Bone marrow aspirate smear
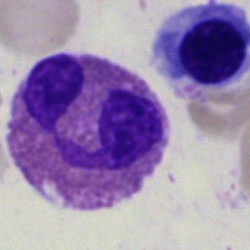 Q: Identify the cell.
A: This is an eosinophil.